250×250 · bone marrow aspirate smear · brightfield, 40× oil-immersion objective — 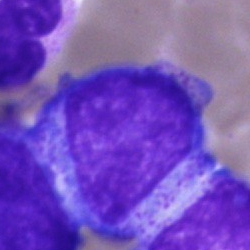 Morphology consistent with a promyelocyte.